Cell of interest centered in the field; bone marrow aspirate smear: 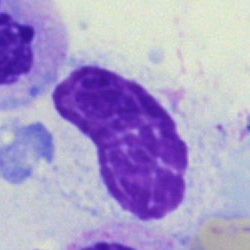

Morphology consistent with an artifact.